Peripheral blood smear · MGG-stained
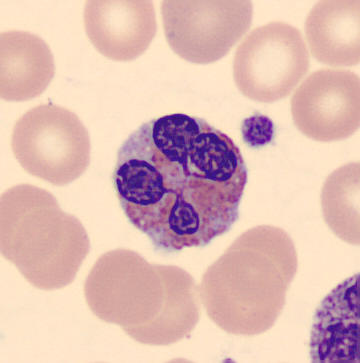

Q: Which cell type is shown here?
A: An eosinophil.